Bone marrow smear: 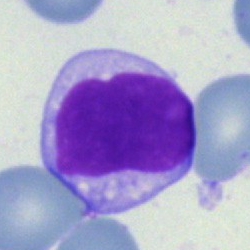
Impression → lymphocyte.